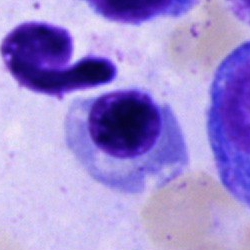 A nucleated red blood cell on a bone marrow smear.